Bone marrow aspirate smear
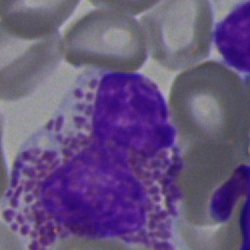The cell shown is an eosinophilic granulocyte.